Bone marrow smear
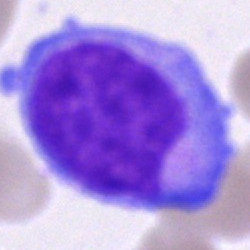Q: What cell is this?
A: A blast.